Brightfield, 40× oil-immersion objective; bone marrow smear — 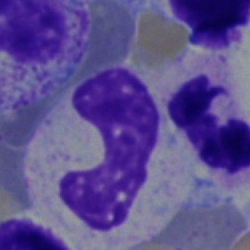Morphology → neutrophil (band).